Peripheral blood film: 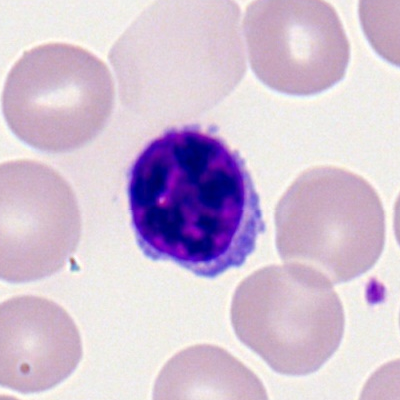 Classification = typical lymphocyte.